May-Grünwald-Giemsa stain. Bone marrow smear. Field centered on one cell — 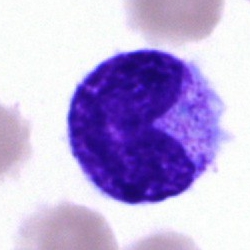Showing a metamyelocyte.